Bone marrow smear. May-Grünwald-Giemsa/Pappenheim stain — 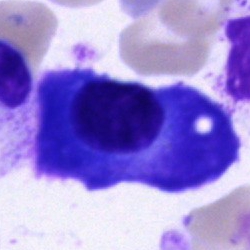 Classification = plasmacyte.